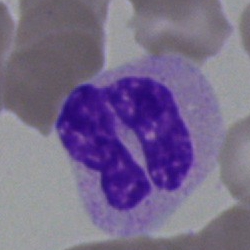
This is a neutrophil (segmented).